Bone marrow smear; May-Grünwald-Giemsa/Pappenheim stain; 40× oil immersion:
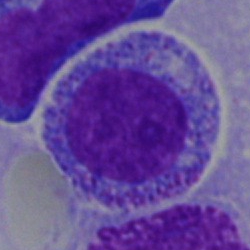

Impression — myelocyte.